Bone marrow aspirate smear; MGG-stained — 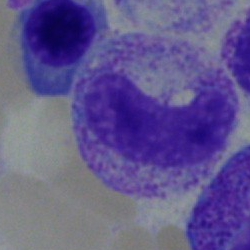 Q: What type of cell is this?
A: This is a stab cell.